Bone marrow aspirate smear. 250×250 — 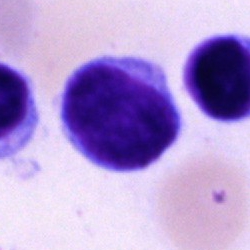

Morphology consistent with a lymphocyte.